Bone marrow smear.
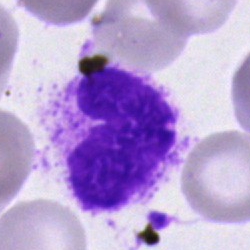
Showing an artifact.